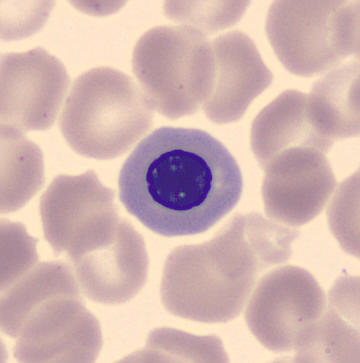

Showing a nucleated red blood cell. Acquisition: Peripheral blood smear.